May-Grünwald-Giemsa/Pappenheim stain · bone marrow aspirate smear
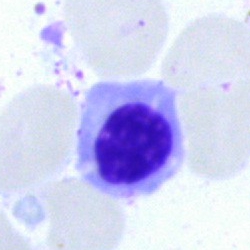This is a nucleated red cell.